Field centered on one cell. Peripheral blood film. MGG stain: 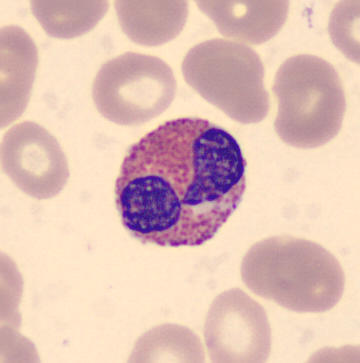

Identified as an eosinophilic granulocyte.